Bone marrow smear — 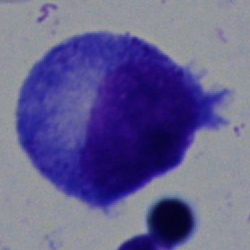

Impression → progranulocyte.